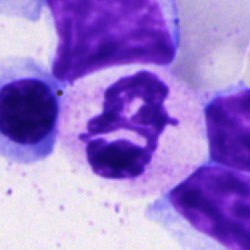 Impression → neutrophil (segmented).